Cropped around one cell · bone marrow aspirate smear
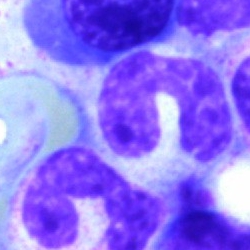
Band neutrophil.